250 by 250 pixels · bone marrow aspirate smear.
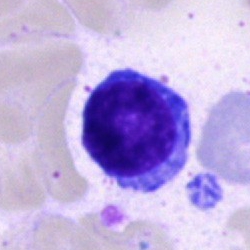

Specimen: bone marrow aspirate smear.
Cell: lymphocyte.